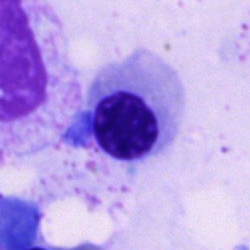
Q: Which cell type is shown here?
A: This is a nucleated red cell.